Bone marrow smear — 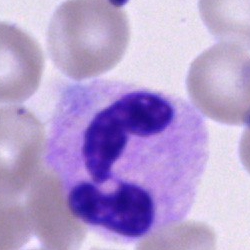
Showing a segmented neutrophil.